Field centered on one cell · bone marrow aspirate smear
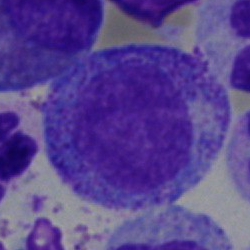

Promyelocyte.